Bone marrow smear. Cropped around one cell — 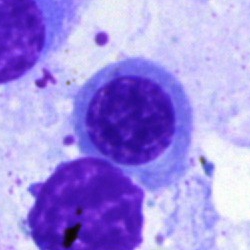
Cell: normoblast.